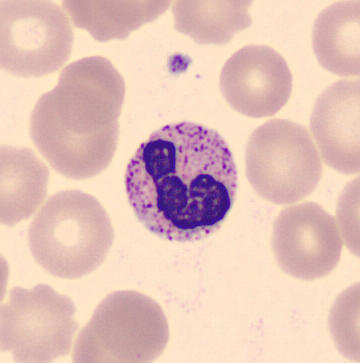

The morphological class is band-form neutrophil. Preparation: Peripheral blood film. Cell of interest centered in the field. May Grünwald-Giemsa stain.